May-Grünwald-Giemsa/Pappenheim stain · bone marrow smear: 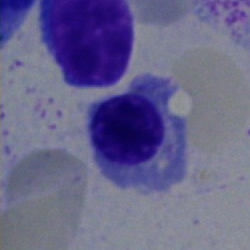
The cell shown is an erythroblast.